40× objective, oil immersion. 250 by 250 pixels. Bone marrow smear — 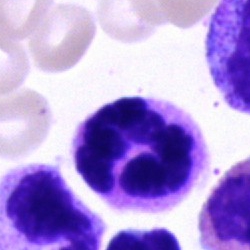
{"cell_type": "neutrophil (segmented)", "lineage": "myeloid"}